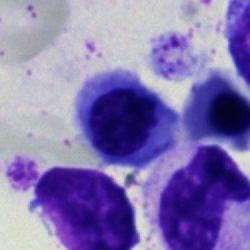 Morphology → normoblast.